Peripheral blood smear — 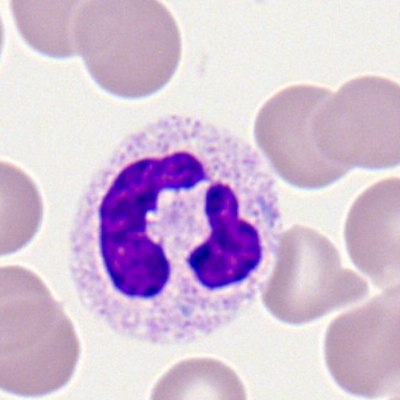 Impression → neutrophil (segmented).